Bone marrow smear. Brightfield, 40× oil-immersion objective. 250×250 — 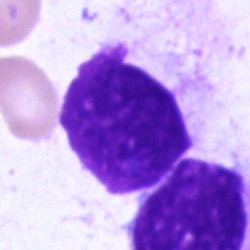Morphology consistent with an artefact.